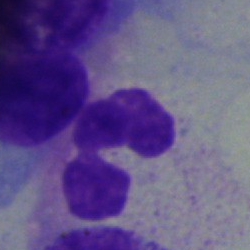Q: Identify the cell.
A: Neutrophil (segmented).